May-Grünwald-Giemsa/Pappenheim stain; bone marrow smear.
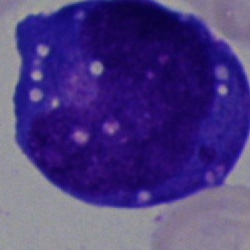

This is a blast cell.